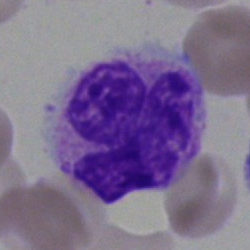 Cell type — neutrophil (segmented).